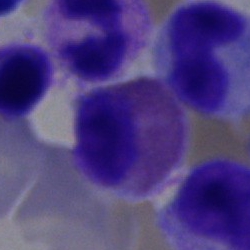{"cell_type": "eosinophil", "lineage": "myeloid"}